May-Grünwald-Giemsa stain · bone marrow smear · field centered on one cell
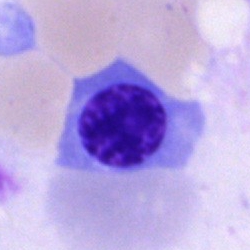Erythroblast.